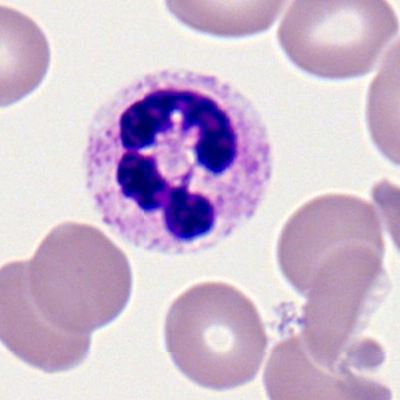

{"cell_type": "polymorphonuclear neutrophil", "lineage": "myeloid"}